Bone marrow smear.
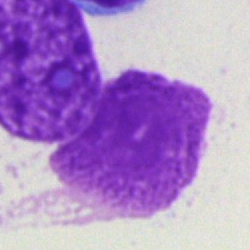The cell shown is an artefact.